Pappenheim-stained · bone marrow smear.
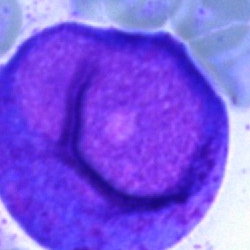 Q: What is shown here?
A: It is an unidentifiable cell.